Bone marrow aspirate smear:
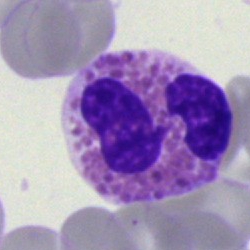
Showing an eosinophilic granulocyte.